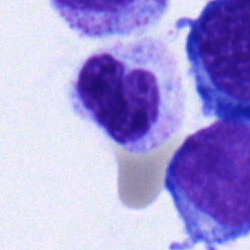Bone marrow aspirate smear, cell at the center — stab cell.